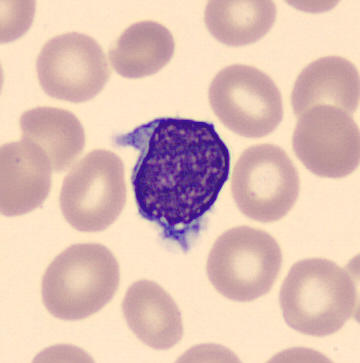 Identified as a lymphocyte.
Image: Peripheral blood smear. Cell of interest centered in the field.